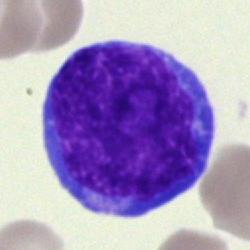

Impression — blast.